Bone marrow aspirate smear: 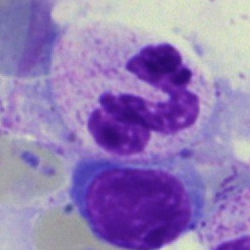Showing a polymorphonuclear neutrophil.